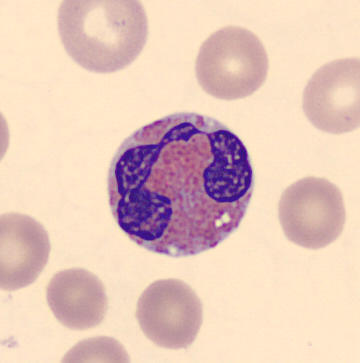
Preparation: May Grünwald-Giemsa stain; peripheral blood smear. The classification is eosinophilic granulocyte.